Bone marrow smear:
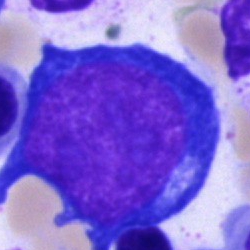
The cell shown is a proerythroblast.